Bone marrow smear · MGG-stained:
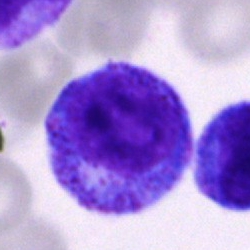Morphology — promyelocyte.